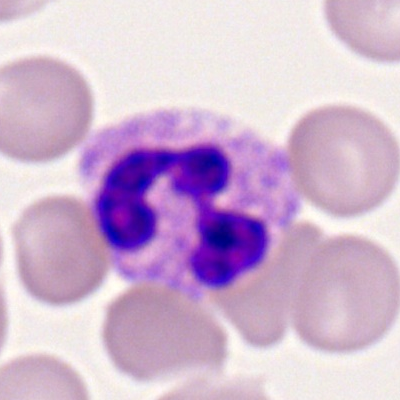 Q: What is shown here?
A: It is a segmented neutrophil.